May-Grünwald-Giemsa/Pappenheim stain · 250×250 px · bone marrow aspirate smear:
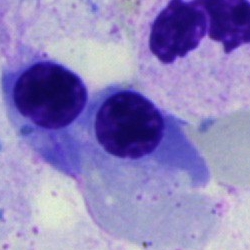The morphological class is normoblast.